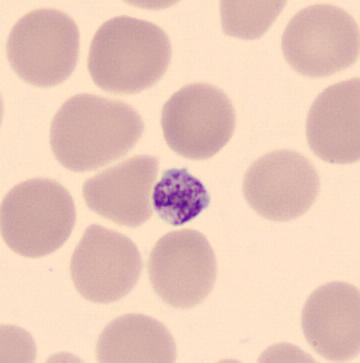Peripheral blood smear. This is a thrombocyte.